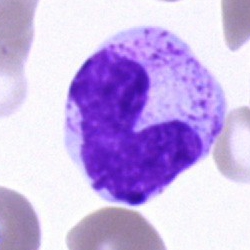

Impression — band neutrophil.